Cell of interest centered in the field · bone marrow smear:
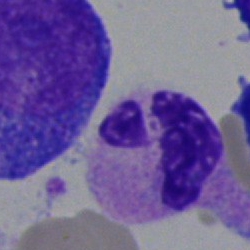
Q: What is the morphological classification of this cell?
A: A polymorphonuclear neutrophil.